Bone marrow smear.
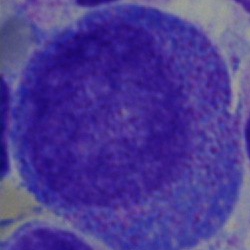 Showing a progranulocyte.